Bone marrow smear
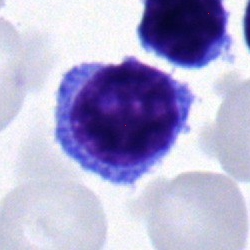{"cell_type": "lymphocyte", "lineage": "lymphoid"}